Pappenheim-stained. 250 by 250 pixels. Bone marrow smear: 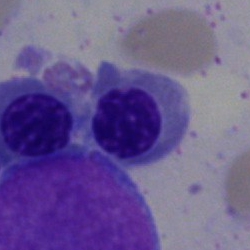Morphological class — normoblast.